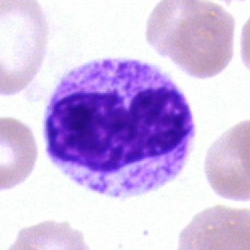Morphological class = metamyelocyte.